Brightfield, 40× oil-immersion objective; bone marrow aspirate smear
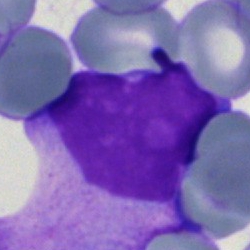
Q: What is the morphological classification of this cell?
A: Blast.